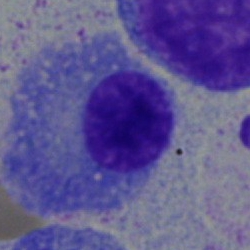 Showing a plasmacyte.